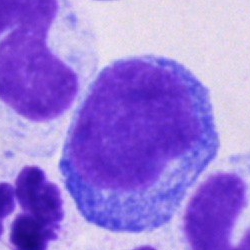A blast.